Bone marrow aspirate smear — 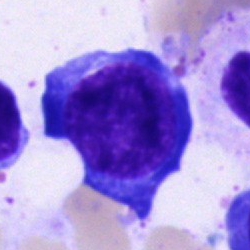

Showing a proerythroblast.